Bone marrow smear: 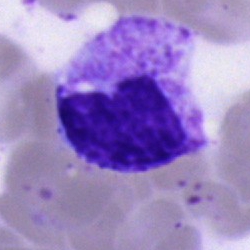
Specimen: bone marrow aspirate smear.
Cell type: neutrophil (segmented).